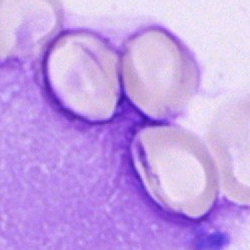
The morphological class is artefact.